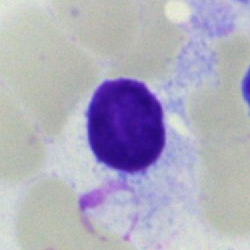
Showing an artifact.